40× objective, oil immersion · bone marrow aspirate smear: 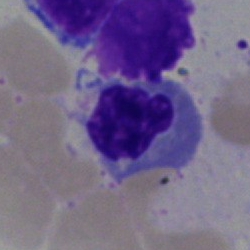

The cell shown is an erythroblast.